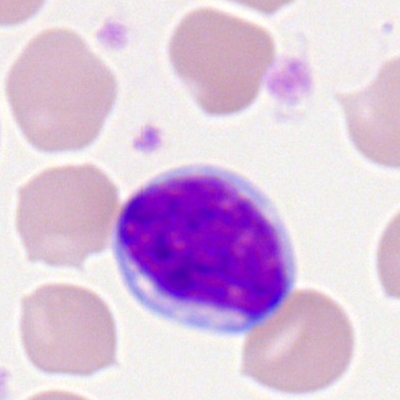
Lymphocyte.